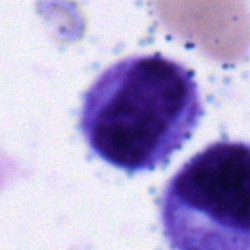
Q: Which cell type is shown here?
A: This is a metamyelocyte.